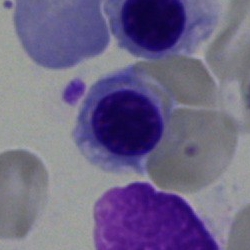

An erythroblast on a bone marrow smear.